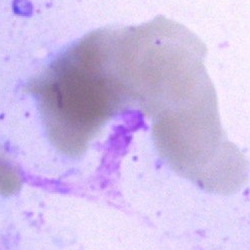 Specimen: bone marrow aspirate smear.
Classification: artefact.